Bone marrow smear: 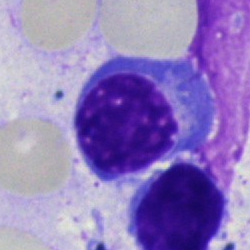
Showing a nucleated red cell.